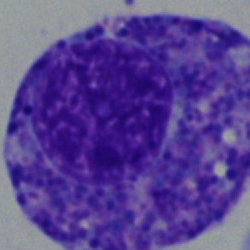

Specimen: bone marrow aspirate smear.
Morphological class: cell not matching the other categories.